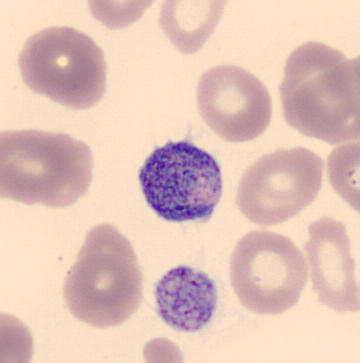

Showing a platelet. MGG stain · peripheral blood smear · 360 by 363 pixels.